Bone marrow smear. MGG-stained
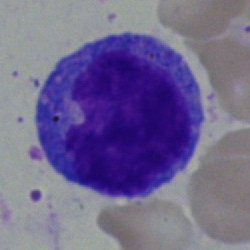

{"cell_type": "promyelocyte", "lineage": "myeloid"}